Bone marrow smear · single-cell crop · Pappenheim-stained — 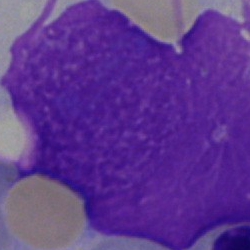 Classification: artefact.